Image size 250×250; 40× oil immersion; bone marrow smear.
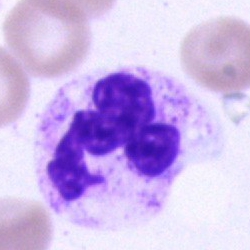
Neutrophil (segmented).